May-Grünwald-Giemsa stain. Bone marrow aspirate smear. Brightfield microscopy, 40× oil immersion
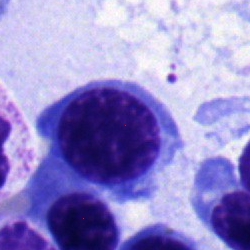 {"cell_type": "nucleated red cell"}